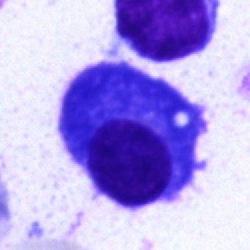 Specimen: bone marrow aspirate smear.
Cell type: plasmacyte.